Field centered on one cell · bone marrow aspirate smear
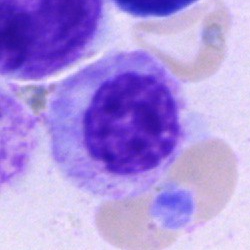 Cell at the center identified as a myelocyte.